Bone marrow aspirate smear
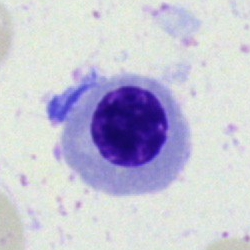
Specimen: bone marrow smear.
Morphological class: nucleated red blood cell.